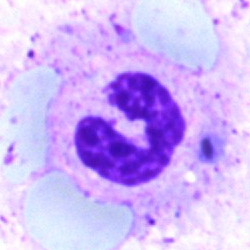 Morphological class — segmented neutrophil.